Bone marrow aspirate smear · May-Grünwald-Giemsa stain — 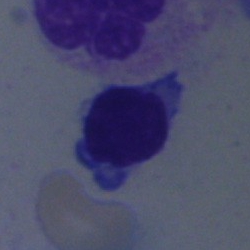

This is a lymphocyte.